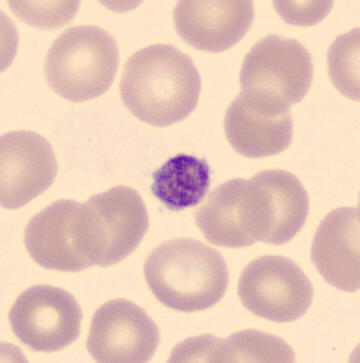 This is a platelet. MGG-stained; peripheral blood film.